Bone marrow smear: 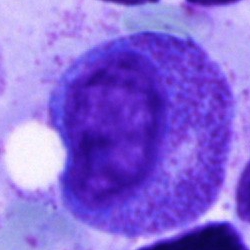
Q: What type of cell is this?
A: It is a promyelocyte.